Bone marrow aspirate smear:
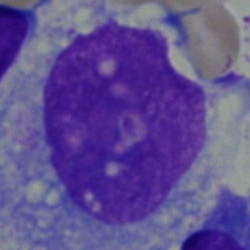
A monocyte.